Bone marrow aspirate smear. Cell of interest centered in the field: 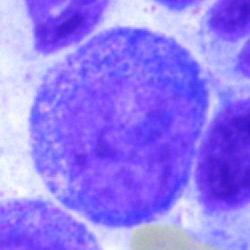

Cell type — progranulocyte.